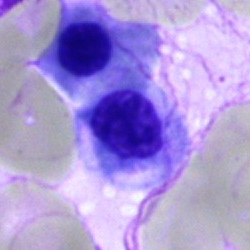Specimen: bone marrow aspirate smear.
Cell: nucleated red blood cell.